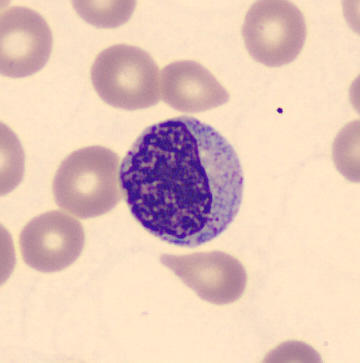Specimen: peripheral blood film.
Cell: myelocyte.
Lineage: myeloid.